Bone marrow aspirate smear; 250×250: 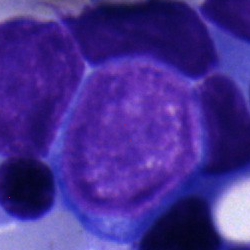 Q: What is shown here?
A: This is a lymphocyte.